Bone marrow aspirate smear. Brightfield microscopy, 40× oil immersion — 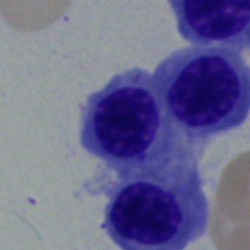

Specimen: bone marrow aspirate smear.
Cell type: nucleated red cell.
Lineage: erythroid.